Peripheral blood film:
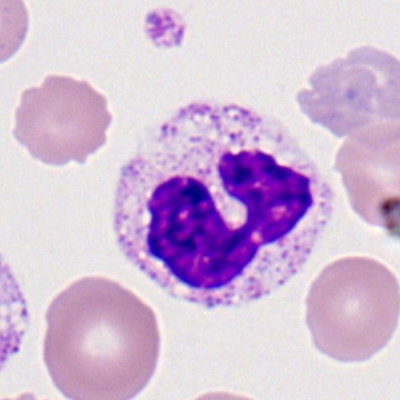 {"cell_type": "neutrophil (segmented)"}